Bone marrow smear: 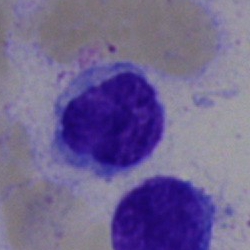This is a blast.